Bone marrow aspirate smear · field centered on one cell: 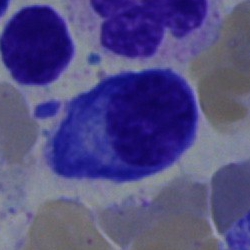 Cell type = plasmacyte.